Bone marrow aspirate smear; cell of interest centered in the field; image size 250×250
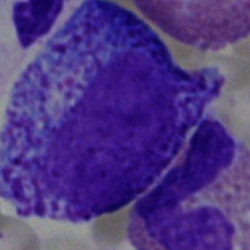
Cell — promyelocyte.